Bone marrow smear: 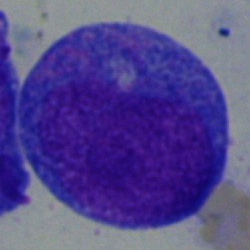Q: Which cell type is shown here?
A: It is a progranulocyte.